Bone marrow smear: 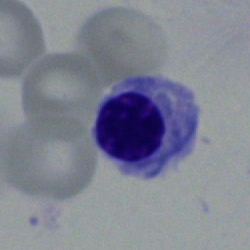Morphology → nucleated red cell.